Bone marrow smear · field centered on one cell — 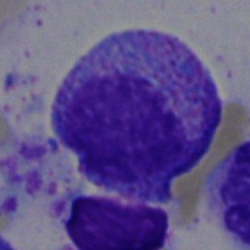
Impression → progranulocyte.